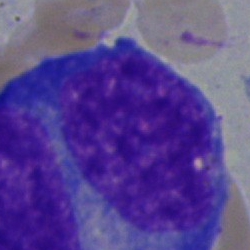 Single-cell crop from a bone marrow smear: progranulocyte.